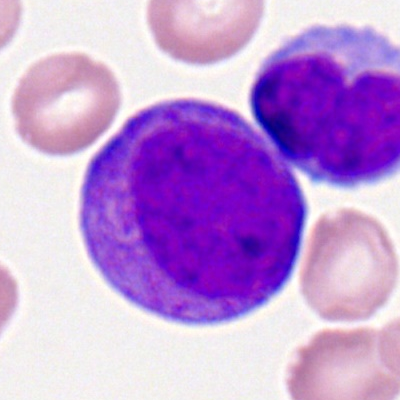 The cell type is myeloid blast.